40× oil immersion; May-Grünwald-Giemsa stain; bone marrow aspirate smear
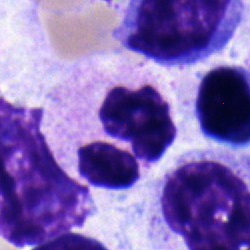 Showing a segmented neutrophil.